Single-cell crop. Bone marrow aspirate smear — 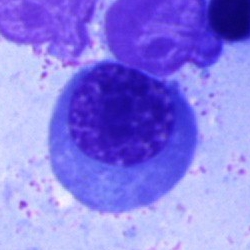Cell at the center identified as an erythroblast.